Single-cell crop · bone marrow smear · May-Grünwald-Giemsa/Pappenheim stain — 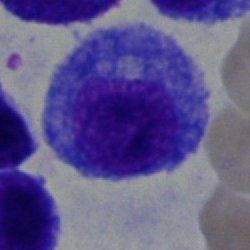
The classification is progranulocyte.